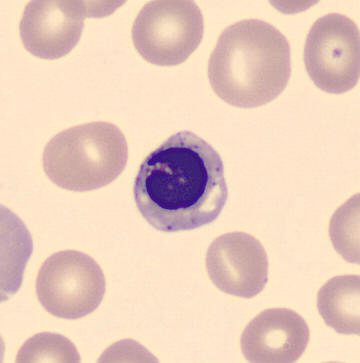

360×363 · peripheral blood smear.

Morphology consistent with a nucleated red cell.